MGG-stained · bone marrow aspirate smear
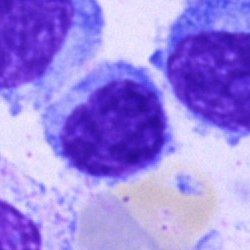
The morphological class is lymphocyte.